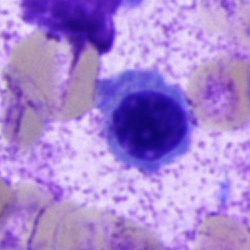

{"cell_type": "nucleated red cell", "lineage": "erythroid"}